Bone marrow smear — 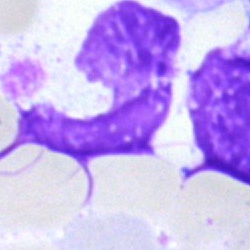Morphology — artifact.